Bone marrow aspirate smear:
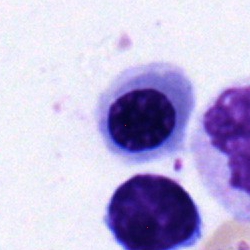 Nucleated red blood cell.